Bone marrow smear — 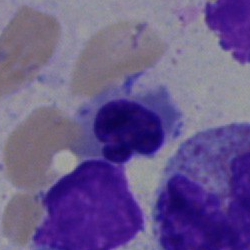Showing a nucleated red cell.